Bone marrow aspirate smear
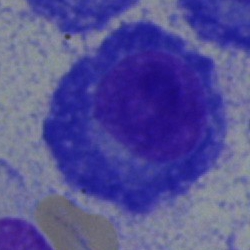

Morphology — plasma cell.